Bone marrow aspirate smear.
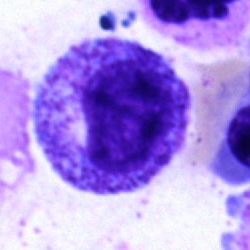The cell shown is a progranulocyte.